Bone marrow aspirate smear · field centered on one cell.
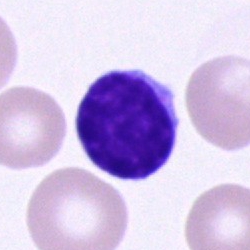
Impression → lymphocyte.